Bone marrow smear.
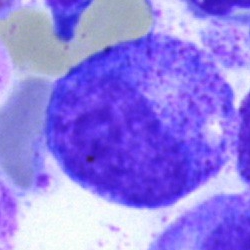
Specimen: bone marrow aspirate smear.
Cell: promyelocyte.
Lineage: myeloid.